Cell of interest centered in the field. 250×250 px. Bone marrow smear
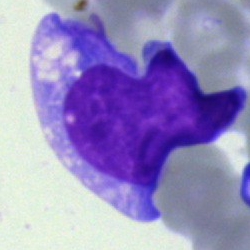

Blast.